Bone marrow smear · brightfield microscopy, 40× oil immersion: 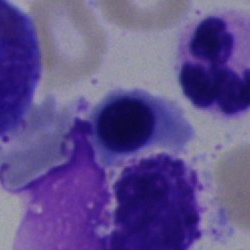
Classification = normoblast.